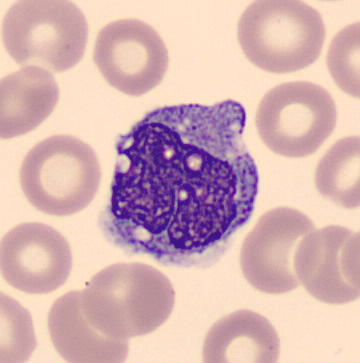
Morphological class: monocyte.

Peripheral blood smear.